Bone marrow aspirate smear — 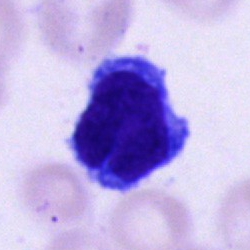 Q: Which cell type is shown here?
A: Unidentifiable cell.